Bone marrow smear. May-Grünwald-Giemsa/Pappenheim stain
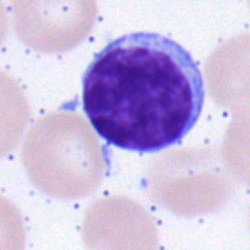

Q: What is the morphological classification of this cell?
A: It is a lymphocyte.